Bone marrow aspirate smear.
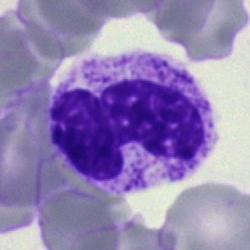Cell at the center identified as a segmented neutrophil.